Image size 250×250. Bone marrow aspirate smear
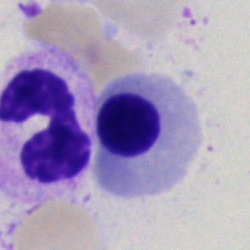

Cell at the center identified as a polymorphonuclear neutrophil.